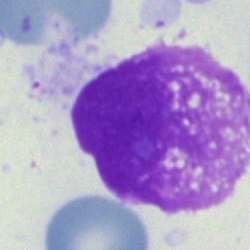Classification: artifact.